Bone marrow aspirate smear · 40× oil immersion.
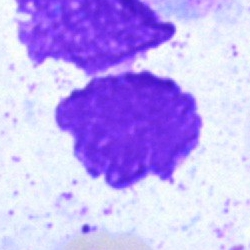

Cell type = artifact.